Bone marrow aspirate smear
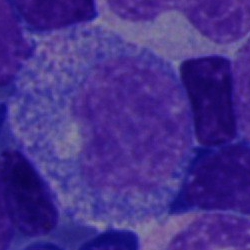 Morphology consistent with a progranulocyte.